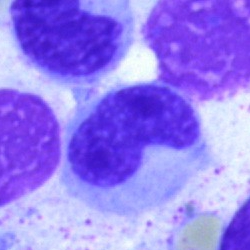
Specimen: bone marrow aspirate smear.
Classification: band-form neutrophil.
Lineage: myeloid.